Bone marrow aspirate smear.
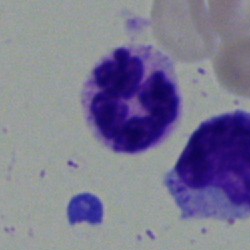
Q: What is the morphological classification of this cell?
A: Polymorphonuclear neutrophil.